Bone marrow aspirate smear · 40× objective, oil immersion
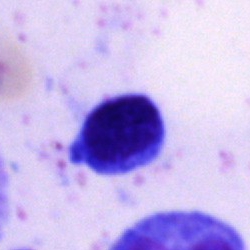 Morphology consistent with a lymphocyte.